Bone marrow smear; brightfield, 40× oil-immersion objective:
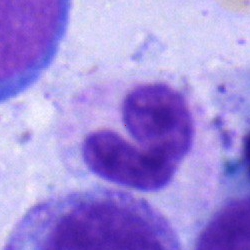
Specimen: bone marrow smear.
Classification: band neutrophil.
Lineage: myeloid.